Peripheral blood film; Romanowsky-stained — 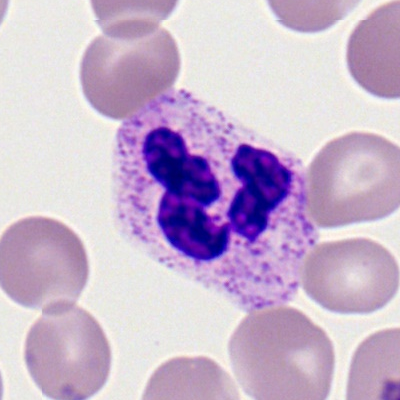 Showing a neutrophil (segmented).